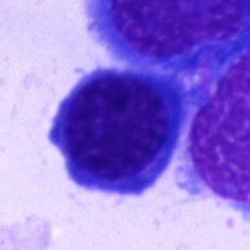

Q: What cell is this?
A: Normoblast.